Bone marrow smear — 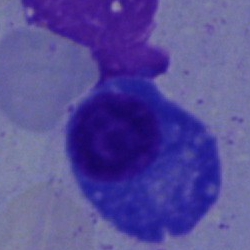Cell — plasmacyte.